Peripheral blood film
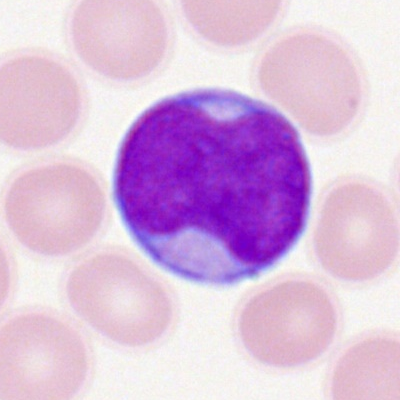
Cell: myeloid blast.